Bone marrow aspirate smear. Image size 250×250:
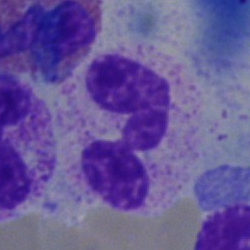Cell type — neutrophil (segmented).